Bone marrow smear.
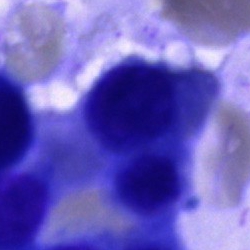
Cell: artifact.